Peripheral blood film
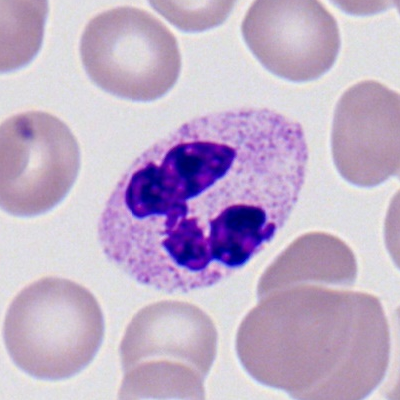
The morphological class is segmented neutrophil.